Peripheral blood film. Romanowsky-type stain. 100× oil immersion
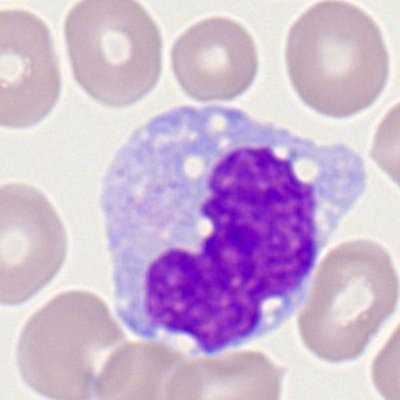This is a monocyte.